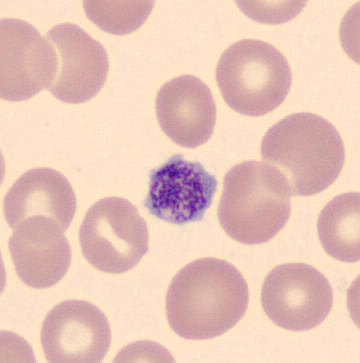Classification = thrombocyte.

Acquisition: Peripheral blood film.